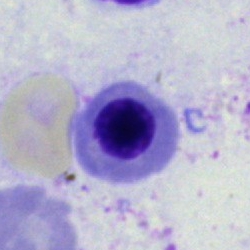

A nucleated red blood cell.